Bone marrow smear: 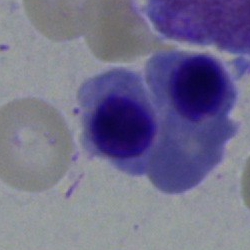 Q: What cell is this?
A: It is a normoblast.